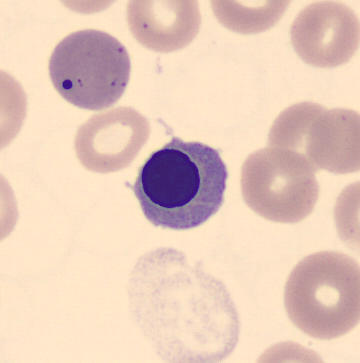Peripheral blood film.

Morphology — normoblast.